250×250. Bone marrow aspirate smear — 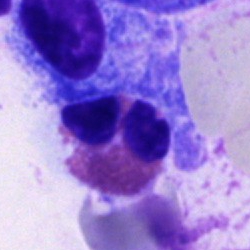 Morphological class = eosinophil.